Bone marrow smear; 250×250 px: 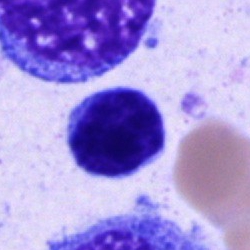
{"cell_type": "lymphocyte", "lineage": "lymphoid"}